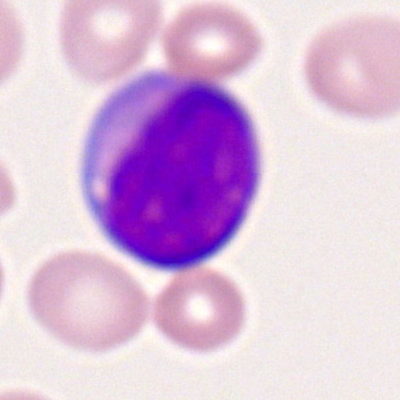
Cell — myeloblast.